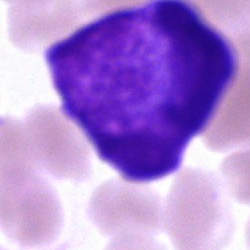 {"cell_type": "blast cell"}